Single-cell crop. 100× objective, oil immersion. Peripheral blood film
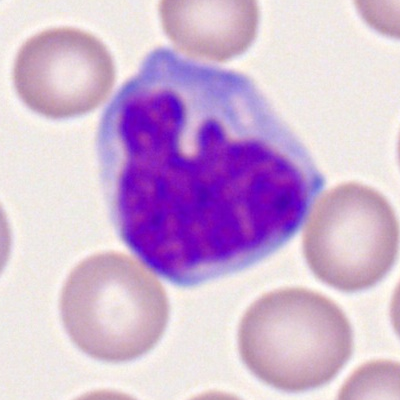

Specimen: peripheral blood film.
Cell: monocyte.